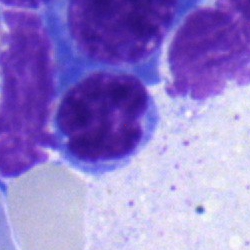
Cell type: lymphocyte.